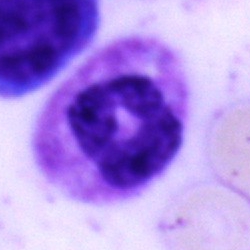Q: What is shown here?
A: A segmented neutrophil.